Bone marrow smear: 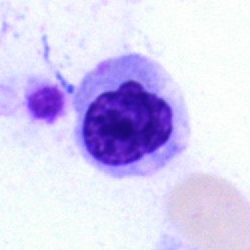 Q: Which cell type is shown here?
A: It is a normoblast.